Bone marrow smear.
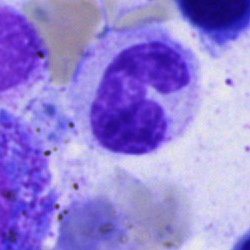
Morphology → band neutrophil.